Bone marrow smear.
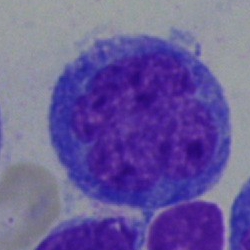

Blast.